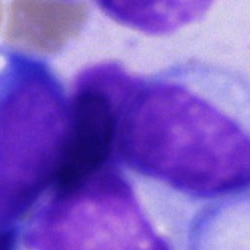
{"cell_type": "unidentifiable cell"}